May-Grünwald-Giemsa stain. 250 by 250 pixels. Bone marrow smear — 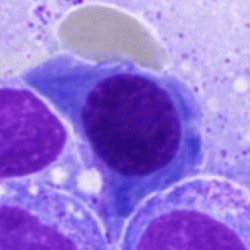 Specimen: bone marrow aspirate smear.
Cell: nucleated red blood cell.
Lineage: erythroid.